40× oil immersion · bone marrow smear · May-Grünwald-Giemsa/Pappenheim stain
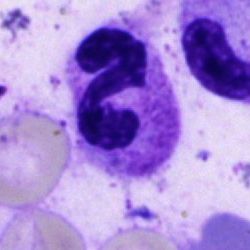 Morphological class: neutrophil (segmented).